Bone marrow smear. 250×250 px
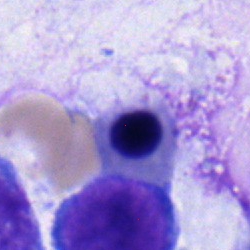

Nucleated red cell.